Bone marrow smear. Field centered on one cell. 250×250 px
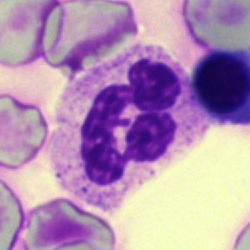Classification = segmented neutrophil.